Bone marrow aspirate smear
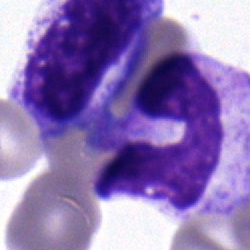Morphology consistent with a neutrophil (band).